Bone marrow smear: 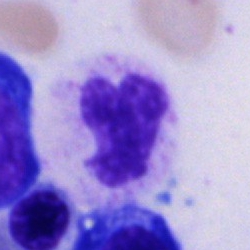
{"cell_type": "neutrophil (segmented)", "lineage": "myeloid"}